Cell of interest centered in the field. Peripheral blood smear: 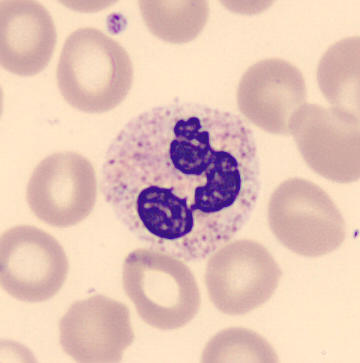

Classification = polymorphonuclear neutrophil.